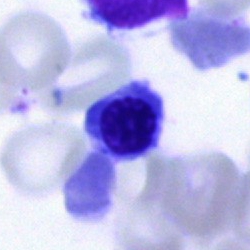

Classification = nucleated red cell.